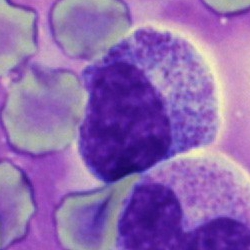 Myelocyte.